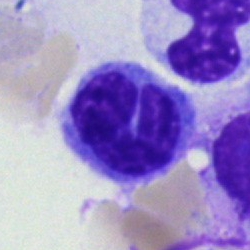The morphological class is monocyte.